Bone marrow smear; 250 by 250 pixels:
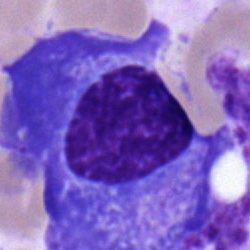Q: What is shown here?
A: It is a plasma cell.